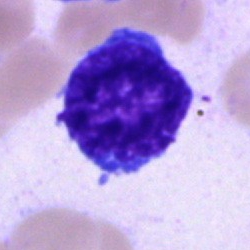
Impression → blast.